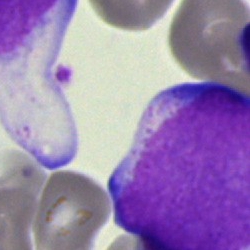Impression → monocyte.